Bone marrow aspirate smear — 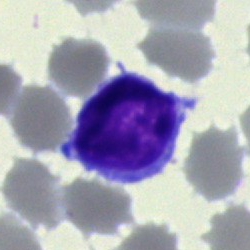Cell type — lymphocyte.